Bone marrow smear.
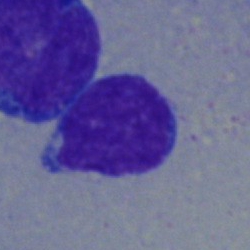

Cell type = lymphocyte.